Bone marrow aspirate smear
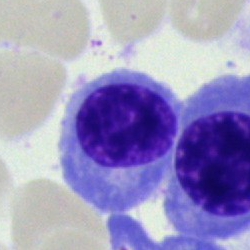 Cell type — erythroblast.